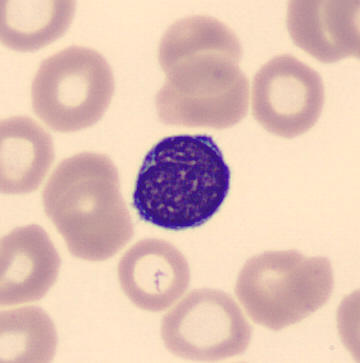Impression — lymphocyte.

Peripheral blood smear.